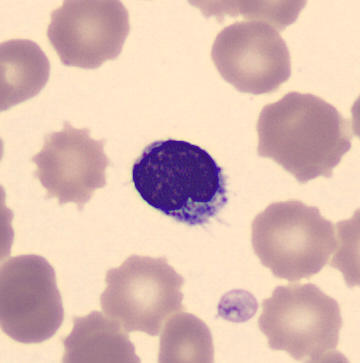 Impression → lymphocyte. MGG stain; peripheral blood smear.